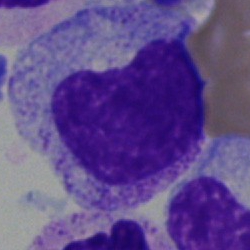

Bone marrow aspirate smear, cell at the center — metamyelocyte.